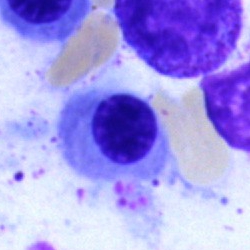
Bone marrow smear showing a nucleated red cell.